Bone marrow smear; image size 250×250: 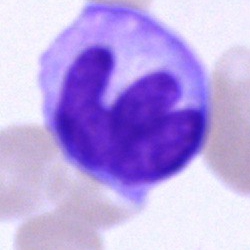Q: What is the morphological classification of this cell?
A: It is a monocyte.